Bone marrow aspirate smear — 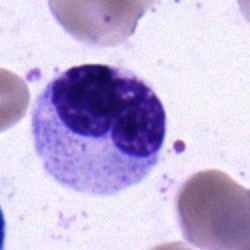Classification — metamyelocyte.